Bone marrow smear
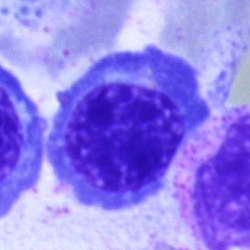Morphology → nucleated red blood cell.